Bone marrow smear:
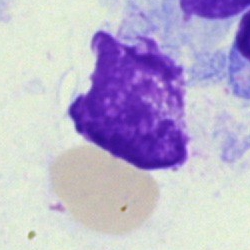
{"cell_type": "artifact"}